Bone marrow smear: 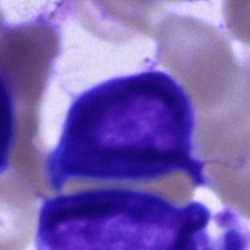Q: What cell is this?
A: This is a blast.